Bone marrow aspirate smear: 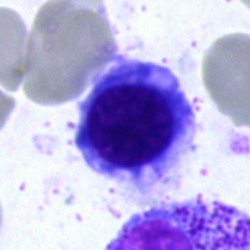 Specimen: bone marrow smear.
Cell type: erythroblast.
Lineage: erythroid.